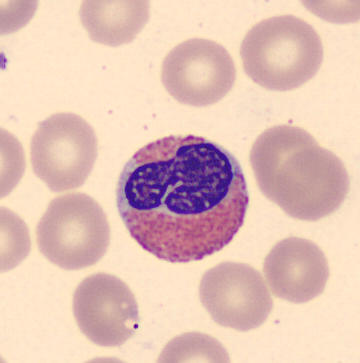
Q: What is shown here?
A: Eosinophilic granulocyte.
Acquisition: MGG stain; peripheral blood smear.